M8 digital microscope (Precipoint), 100× oil immersion; peripheral blood smear: 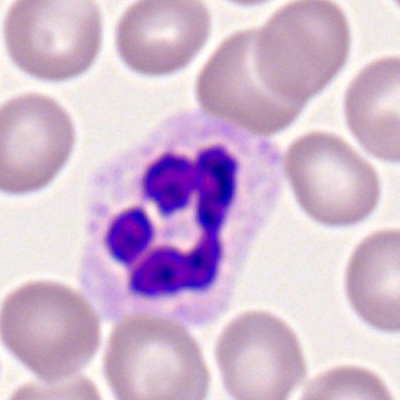
{"cell_type": "neutrophil (segmented)"}